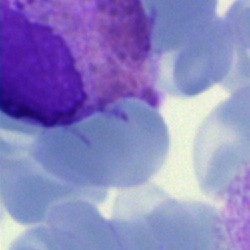
The morphological class is artifact.